Image size 250×250 · bone marrow aspirate smear:
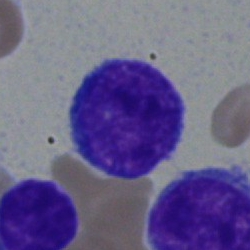This is a lymphocyte.